Image size 250×250 · May-Grünwald-Giemsa/Pappenheim stain · bone marrow aspirate smear: 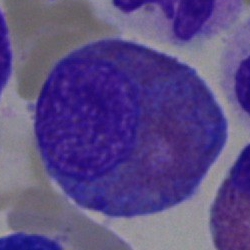 Showing an eosinophil.